Image size 400×400. Field centered on one cell. Peripheral blood film — 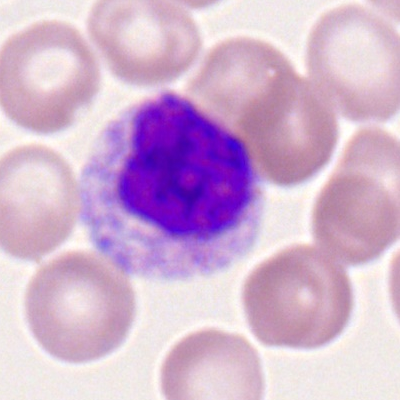

Q: Which cell type is shown here?
A: Segmented neutrophil.